Brightfield, 40× oil-immersion objective; bone marrow smear; May-Grünwald-Giemsa/Pappenheim stain:
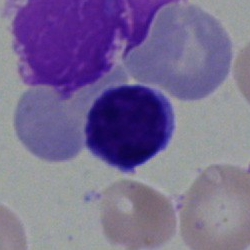Specimen: bone marrow smear.
Cell type: lymphocyte.
Lineage: lymphoid.